Field centered on one cell; image size 250×250; bone marrow aspirate smear.
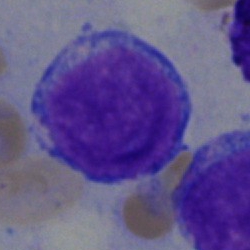
Q: Which cell type is shown here?
A: A blast.